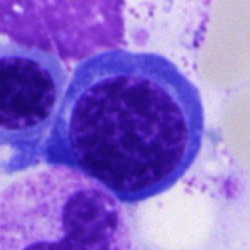

Morphology consistent with a normoblast.